Bone marrow aspirate smear
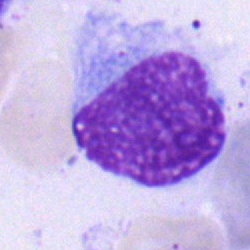 {"cell_type": "hairy cell"}